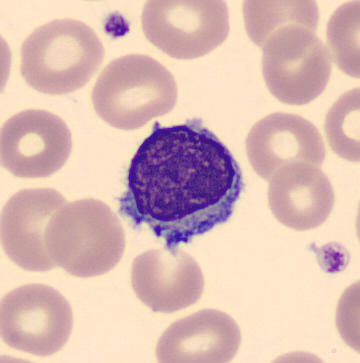
The classification is lymphocyte. Peripheral blood smear.